Bone marrow aspirate smear; 250×250.
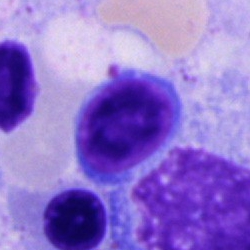 Morphology consistent with a lymphocyte.